Bone marrow smear: 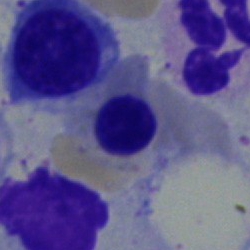

Nucleated red blood cell.